Bone marrow aspirate smear · brightfield, 40× oil-immersion objective · field centered on one cell:
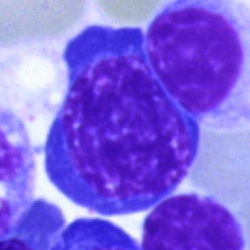Showing a nucleated red blood cell.